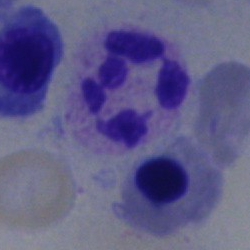

Cell at the center identified as a neutrophil (segmented).